Peripheral blood film:
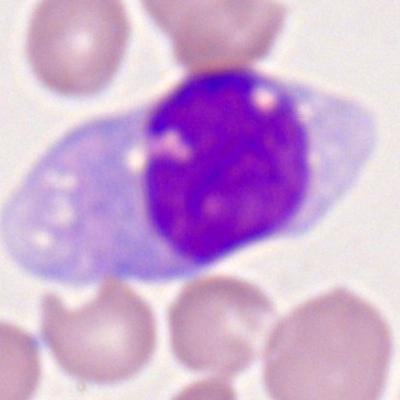 Morphology consistent with a monocyte.